Field centered on one cell; bone marrow smear — 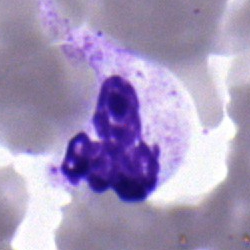

Q: Which cell type is shown here?
A: It is a segmented neutrophil.